Bone marrow smear. 250×250
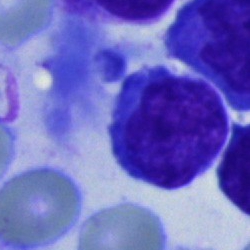Specimen: bone marrow smear.
Cell: lymphocyte.
Lineage: lymphoid.